Bone marrow smear: 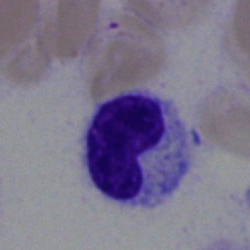 Cell at the center identified as a band-form neutrophil.